Bone marrow smear:
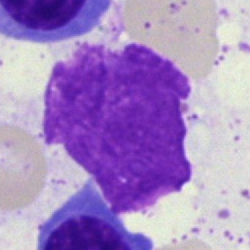Impression → artefact.